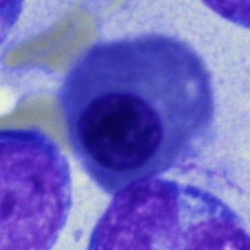Q: What is the morphological classification of this cell?
A: This is an erythroblast.